Bone marrow aspirate smear:
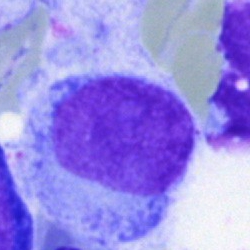 The cell shown is a progranulocyte.